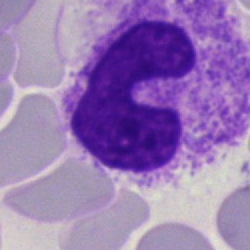 Specimen: bone marrow aspirate smear.
Cell type: band neutrophil.
Lineage: myeloid.